Bone marrow smear:
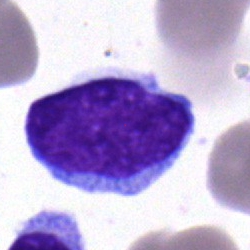
Showing a blast.